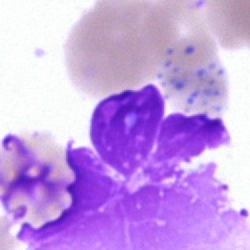
The cell shown is an artefact.